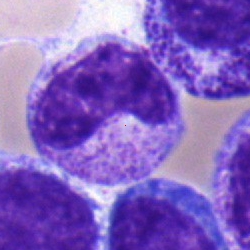

Showing a metamyelocyte.